Pappenheim-stained; 40× objective, oil immersion; bone marrow aspirate smear
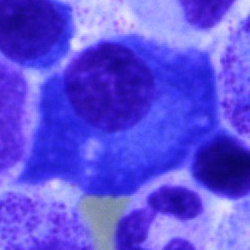 Plasma cell.